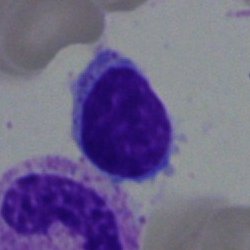
Specimen: bone marrow aspirate smear.
Cell type: lymphocyte.
Lineage: lymphoid.